250×250 · bone marrow smear: 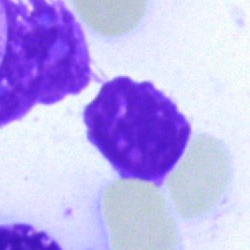 Impression — artifact.